Bone marrow smear: 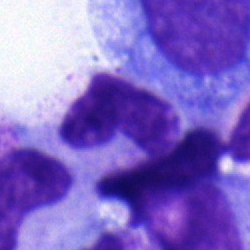
Cell type — band-form neutrophil.